Bone marrow smear: 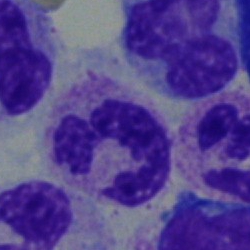This is a segmented neutrophil.